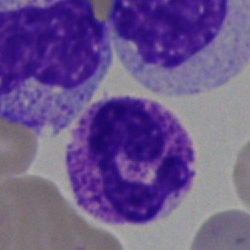
Morphological class: neutrophil (segmented).